Pappenheim-stained · bone marrow aspirate smear: 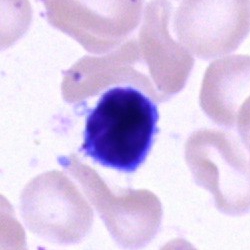Morphology consistent with a lymphocyte.